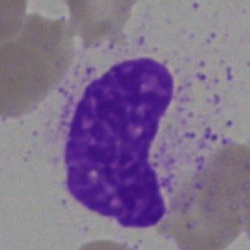 Morphology → artifact.